Bone marrow aspirate smear: 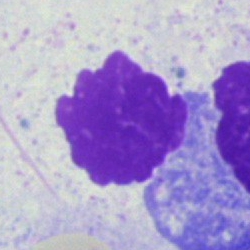
Impression → artifact.